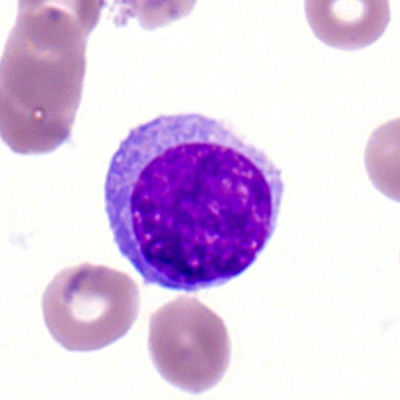
Specimen: peripheral blood smear.
Cell: lymphocyte.
Lineage: lymphoid.